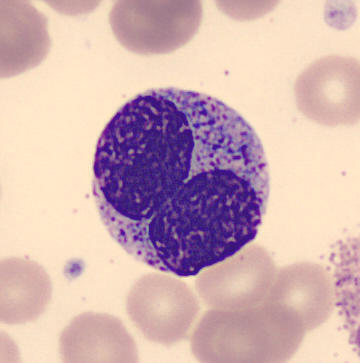
Identified as a promyelocyte.